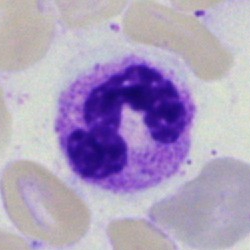

The cell is neutrophil (segmented).